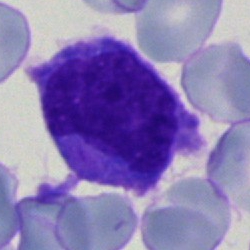

{"cell_type": "blast"}